Bone marrow aspirate smear — 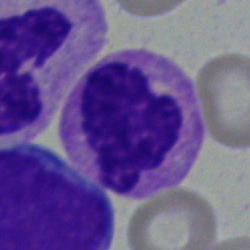Morphology consistent with a stab cell.